Bone marrow aspirate smear:
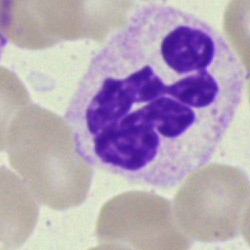Q: What cell is this?
A: This is a segmented neutrophil.